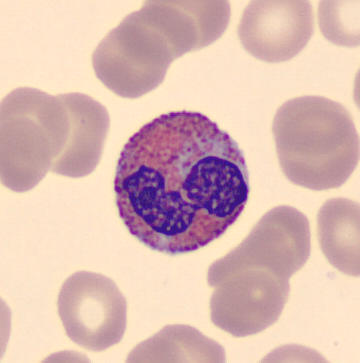
Cell at the center identified as an eosinophilic granulocyte.